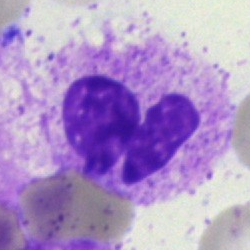Q: What is shown here?
A: This is a segmented neutrophil.